Bone marrow smear: 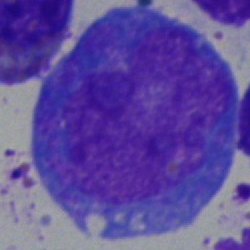 Cell at the center identified as a progranulocyte.